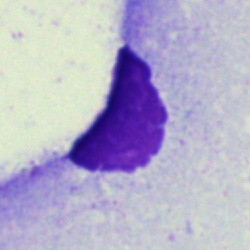 Impression → artifact.